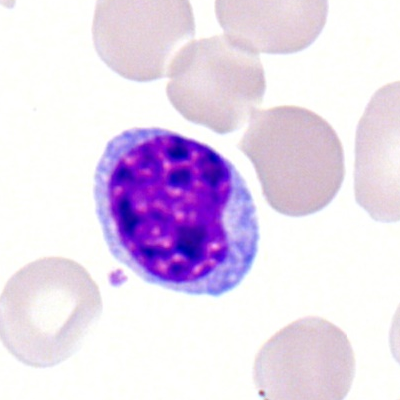
Q: Which cell type is shown here?
A: It is a lymphocyte.